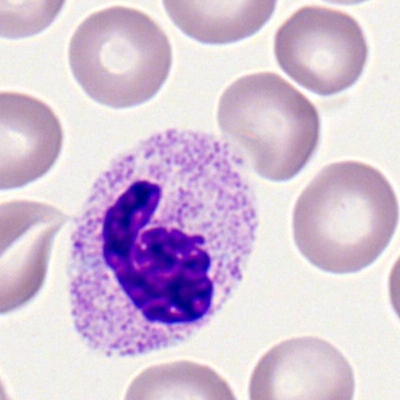

Morphology consistent with a neutrophil (segmented).